Bone marrow smear
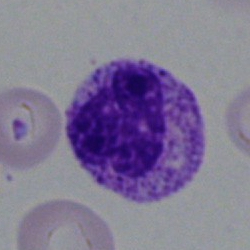
Cell type: myelocyte.